Bone marrow aspirate smear.
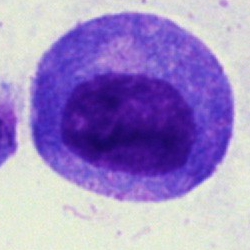

Morphology — progranulocyte.